Bone marrow aspirate smear: 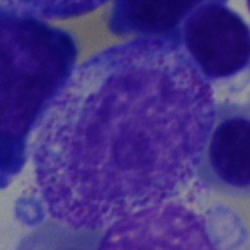 Specimen: bone marrow aspirate smear.
Classification: myelocyte.